Peripheral blood film. Romanowsky-stained. 400×400 px.
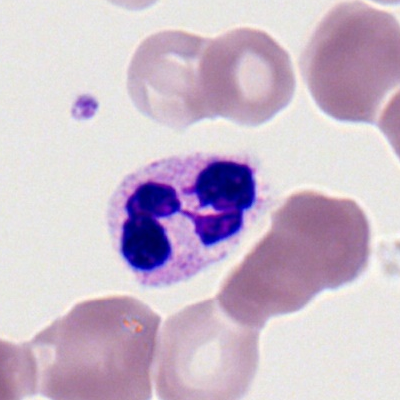
Q: Identify the cell.
A: Neutrophil (segmented).